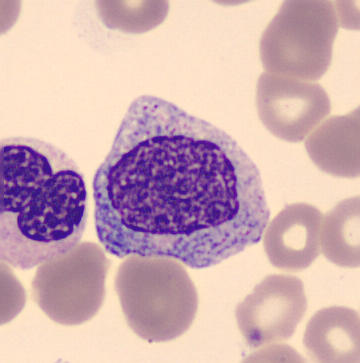
A promyelocyte.

Image: Peripheral blood film.